Bone marrow aspirate smear:
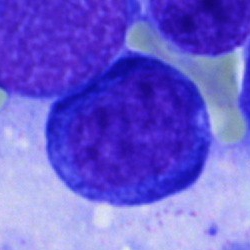 Specimen: bone marrow aspirate smear.
Cell: normoblast.
Lineage: erythroid.